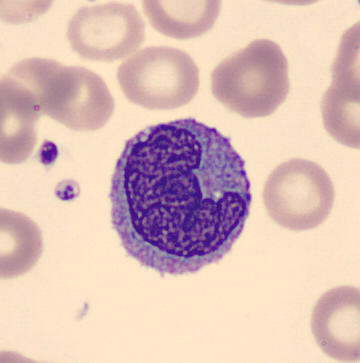
Preparation: Field centered on one cell. Peripheral blood smear. May Grünwald-Giemsa stain.
Impression → monocyte.